Bone marrow aspirate smear:
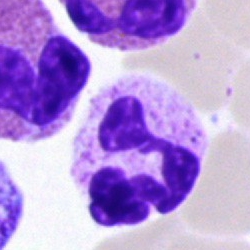 Morphology — polymorphonuclear neutrophil.